Bone marrow smear. Single-cell crop — 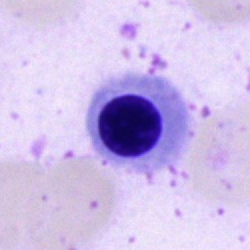

Cell: erythroblast.